Brightfield microscopy, 40× oil immersion; May-Grünwald-Giemsa stain; bone marrow smear.
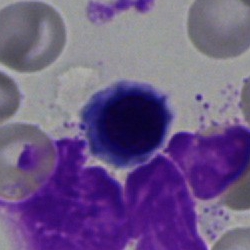 Cell: nucleated red blood cell.